Image size 250×250 · Pappenheim-stained · bone marrow smear: 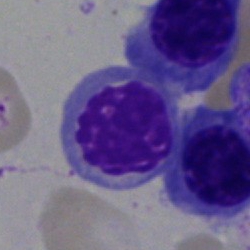

Cell = erythroblast.